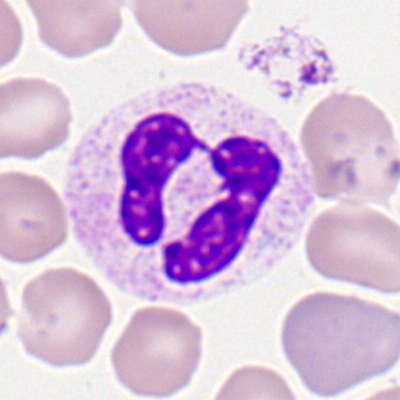
Showing a polymorphonuclear neutrophil.